40× oil immersion; bone marrow smear; 250 by 250 pixels.
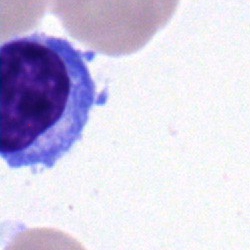 This is a lymphocyte.